Bone marrow smear; 40× objective, oil immersion: 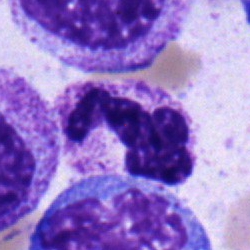

The cell shown is a polymorphonuclear neutrophil.